Bone marrow aspirate smear: 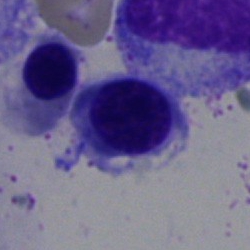 Q: What is the morphological classification of this cell?
A: It is a nucleated red blood cell.